Bone marrow smear
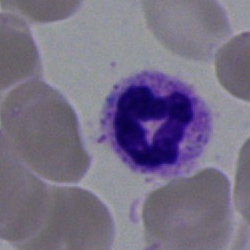 This is a polymorphonuclear neutrophil.